Bone marrow aspirate smear — 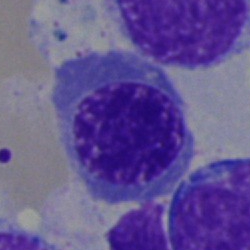 Cell at the center identified as a normoblast.